Bone marrow smear: 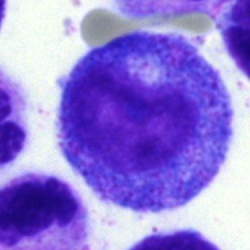
Morphological class = progranulocyte.